Bone marrow aspirate smear:
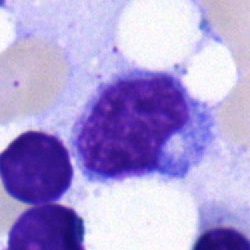 Morphology consistent with a lymphocyte.